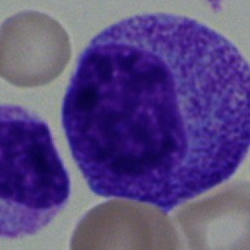Bone marrow aspirate smear, cell at the center — progranulocyte.